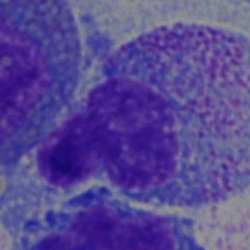{"cell_type": "promyelocyte", "lineage": "myeloid"}